Bone marrow smear — 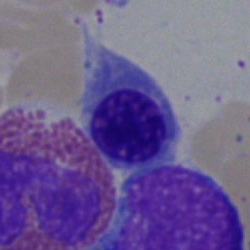 Morphology → nucleated red cell.